Bone marrow aspirate smear:
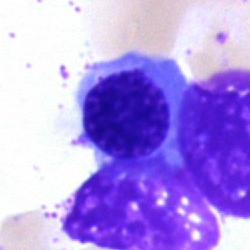Impression → nucleated red cell.